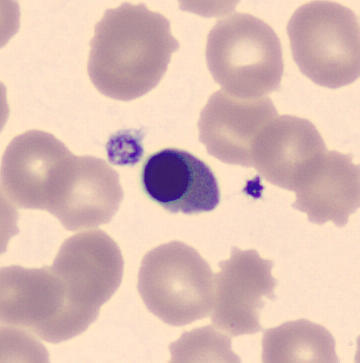
The morphological class is normoblast.